250 by 250 pixels; bone marrow smear: 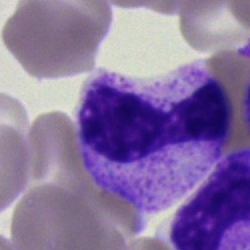

The cell shown is a neutrophil (band).